May-Grünwald-Giemsa stain · bone marrow aspirate smear — 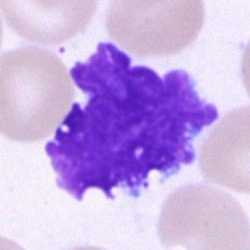

This is an artefact.